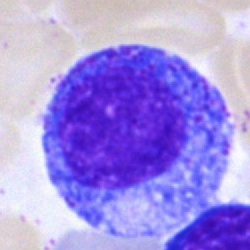 The cell shown is a promyelocyte.